Cropped around one cell · peripheral blood film:
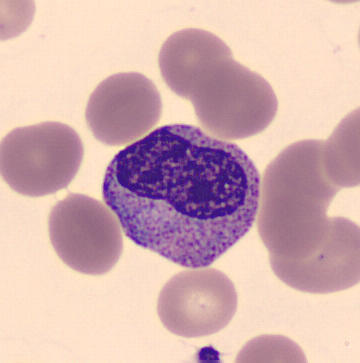{"cell_type": "metamyelocyte", "lineage": "myeloid"}